Single-cell crop · image size 250×250 · bone marrow smear: 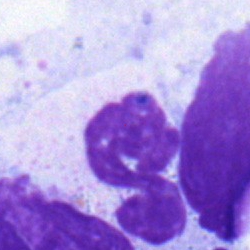Classification: polymorphonuclear neutrophil.